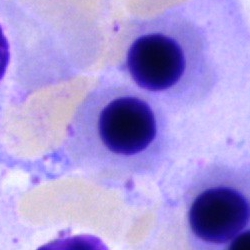
This is a nucleated red blood cell.